Bone marrow aspirate smear
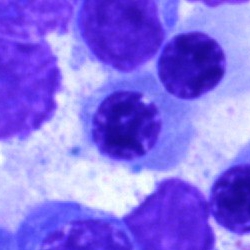

Q: Identify the cell.
A: Nucleated red blood cell.